Bone marrow smear: 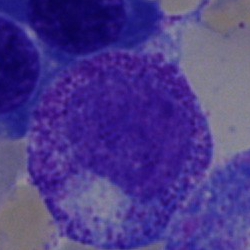 Showing a myelocyte.